Bone marrow smear. Pappenheim-stained
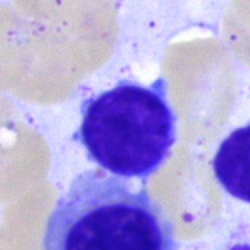
Q: What is shown here?
A: A lymphocyte.